Bone marrow aspirate smear — 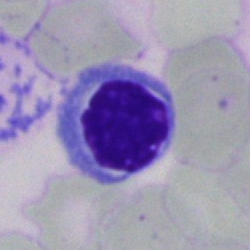 Specimen: bone marrow smear.
Classification: nucleated red cell.